Bone marrow smear:
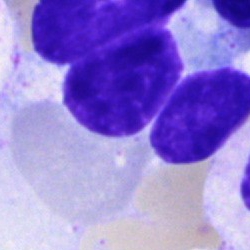Artefact.